400×400. Peripheral blood smear
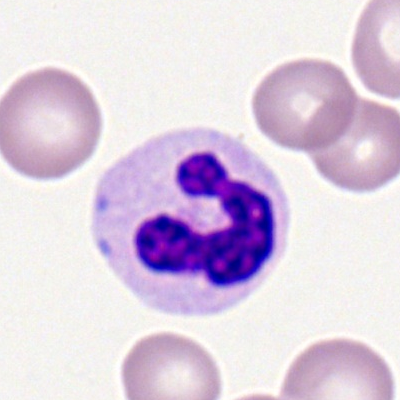Cell type = segmented neutrophil.